Bone marrow aspirate smear:
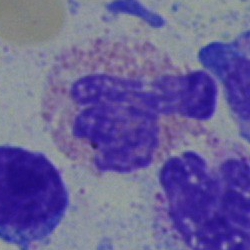Q: What type of cell is this?
A: It is an eosinophilic granulocyte.